Bone marrow aspirate smear
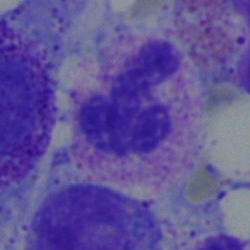 The cell type is polymorphonuclear neutrophil.